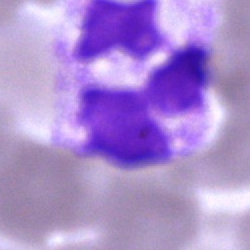

Morphology — neutrophil (segmented).